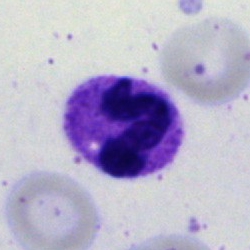 {"cell_type": "neutrophil (segmented)", "lineage": "myeloid"}